Bone marrow aspirate smear — 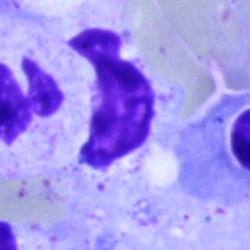 Morphological class = artefact.